Bone marrow smear — 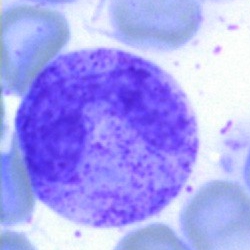
The cell is promyelocyte.